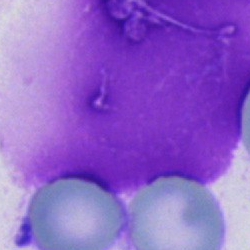
Specimen: bone marrow smear.
Cell type: artifact.